Bone marrow aspirate smear:
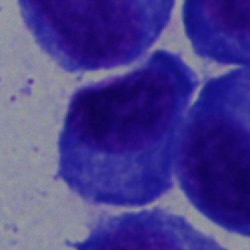

Morphology — plasmacyte.